Peripheral blood smear · brightfield, 100× oil-immersion objective: 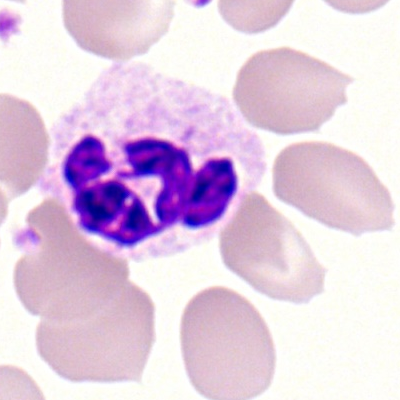 A neutrophil (segmented).